Peripheral blood film · field centered on one cell: 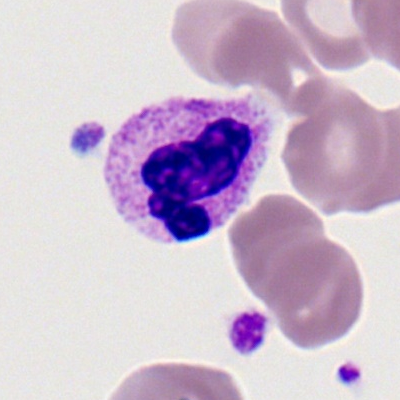Q: Identify the cell.
A: It is a polymorphonuclear neutrophil.